Cell of interest centered in the field. Image size 250×250. Bone marrow aspirate smear — 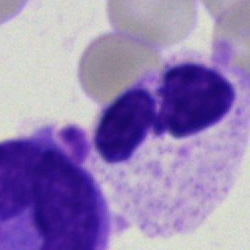
Q: What is the morphological classification of this cell?
A: Neutrophil (segmented).